Peripheral blood smear
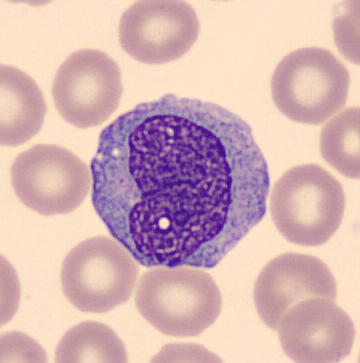

Specimen: peripheral blood smear.
Cell: monocyte.